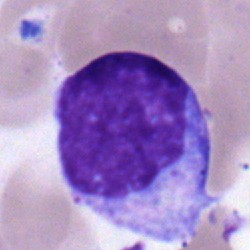 Classification: lymphocyte.